250 by 250 pixels; bone marrow smear; brightfield, 40× oil-immersion objective:
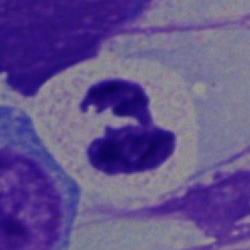Morphology — segmented neutrophil.